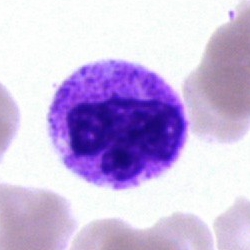
A neutrophil (segmented) on a bone marrow smear.